Bone marrow smear:
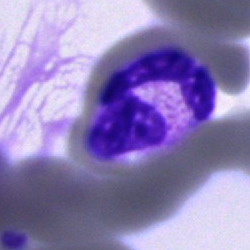Cell = segmented neutrophil.